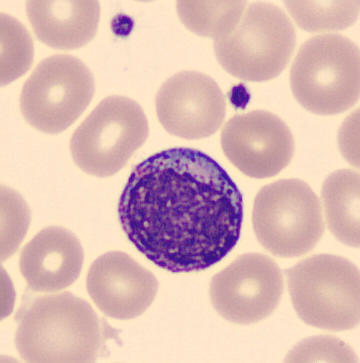This is a myelocyte.